Bone marrow smear; cropped around one cell:
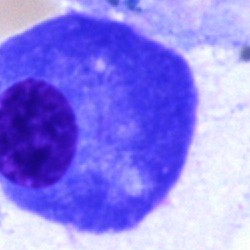Morphology — plasma cell.